Bone marrow smear; image size 250×250: 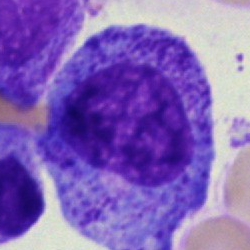
This is a progranulocyte.